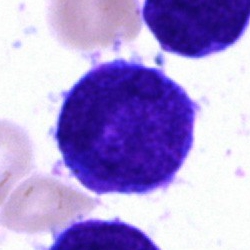

Cell type — blast cell.